Bone marrow smear:
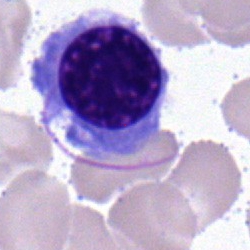 The classification is nucleated red blood cell.